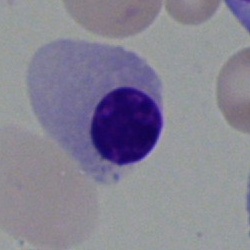

Morphological class = nucleated red cell.